Bone marrow smear. Pappenheim-stained
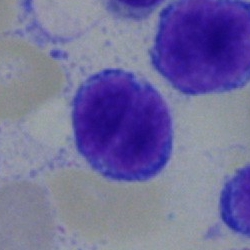

The cell is lymphocyte.